Bone marrow smear · 250 by 250 pixels:
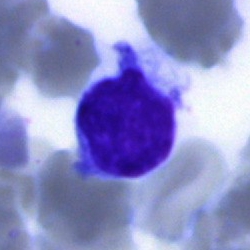Classification: lymphocyte.